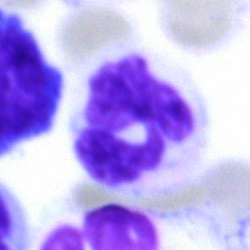 Morphological class — polymorphonuclear neutrophil.